Bone marrow aspirate smear — 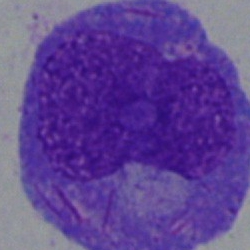
Cell type = faggot cell.